Image size 400×400; peripheral blood film:
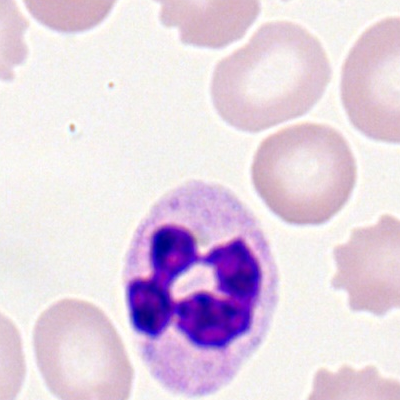

Morphology → segmented neutrophil.